Bone marrow smear — 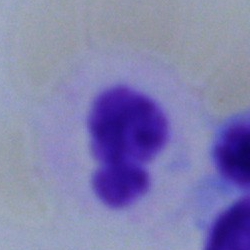 Q: What type of cell is this?
A: It is a segmented neutrophil.